Single-cell crop · 40× oil immersion · bone marrow smear.
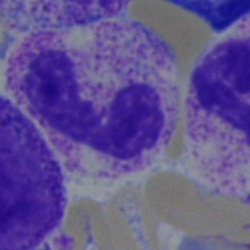Specimen: bone marrow smear.
Cell: neutrophil (band).